Bone marrow aspirate smear.
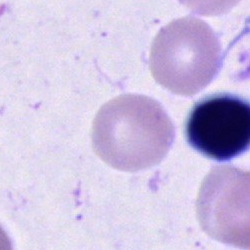 An unidentifiable cell.